Bone marrow aspirate smear · 40× oil immersion
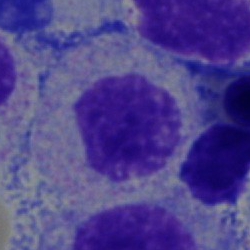
Q: What is the morphological classification of this cell?
A: A myelocyte.